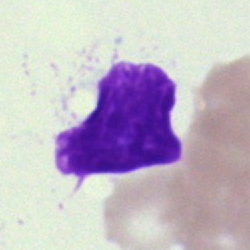Morphological class: artifact.